Peripheral blood film — 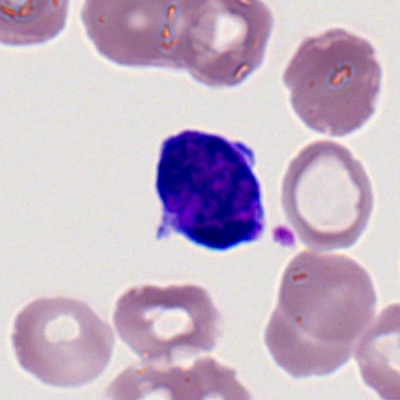Cell = lymphocyte.